Bone marrow aspirate smear · image size 250×250.
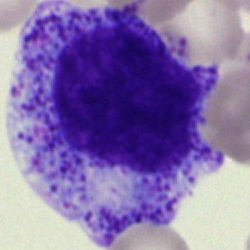 Cell = progranulocyte.